Bone marrow smear: 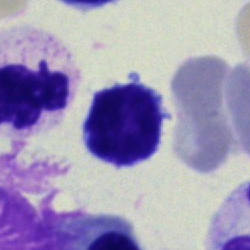 Morphology consistent with a lymphocyte.